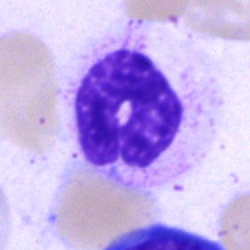Impression → stab cell.